Bone marrow smear:
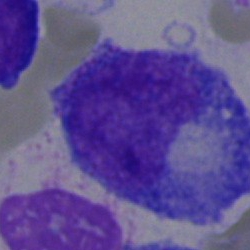

The cell is progranulocyte.